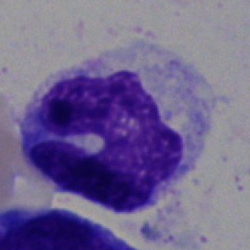 The morphological class is monocyte.